Peripheral blood smear:
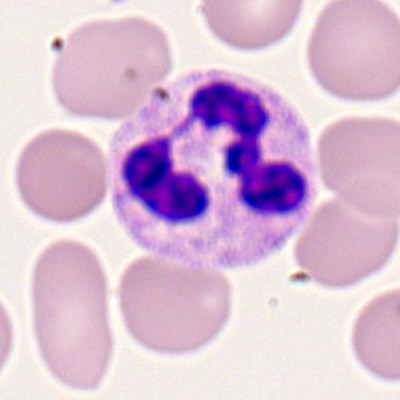

Q: What type of cell is this?
A: It is a polymorphonuclear neutrophil.